Single-cell crop. Bone marrow aspirate smear.
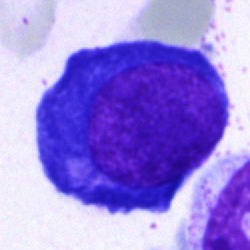 Specimen: bone marrow smear.
Cell type: nucleated red blood cell.